Brightfield, 40× oil-immersion objective. Bone marrow aspirate smear.
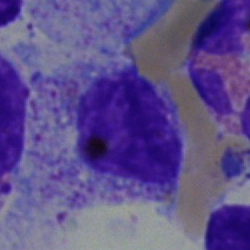

Morphology consistent with a myelocyte.